Bone marrow smear
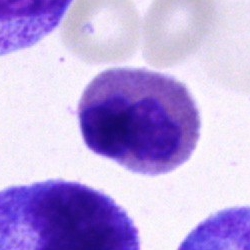
The cell type is eosinophilic granulocyte.